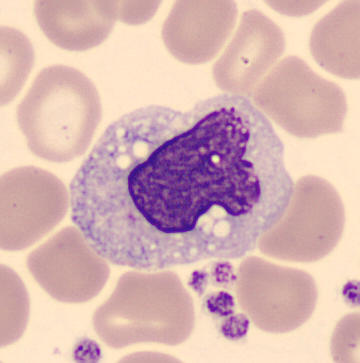

Peripheral blood smear.

Morphological class — monocyte.